Bone marrow smear
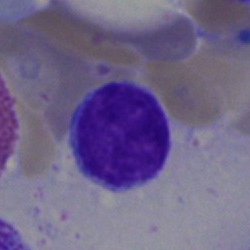
Specimen: bone marrow aspirate smear.
Classification: lymphocyte.
Lineage: lymphoid.